Cell of interest centered in the field · bone marrow smear:
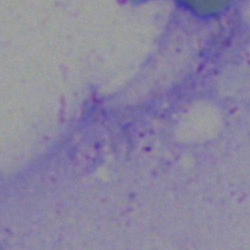 This is an artefact.